Single-cell crop. Bone marrow aspirate smear. 250×250 px — 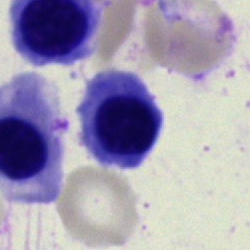

Morphological class — nucleated red cell.